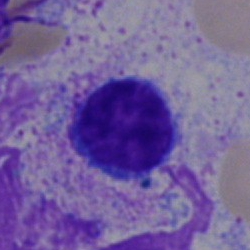

Cell: lymphocyte.